Bone marrow aspirate smear:
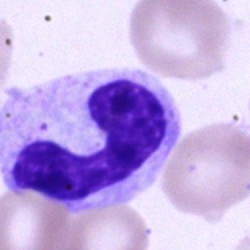

Showing a neutrophil (band).